Bone marrow aspirate smear; single-cell crop — 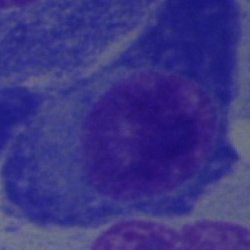This is a plasmacyte.